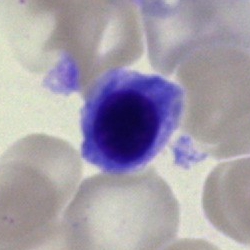 Morphology → erythroblast.